Cell of interest centered in the field. Peripheral blood film:
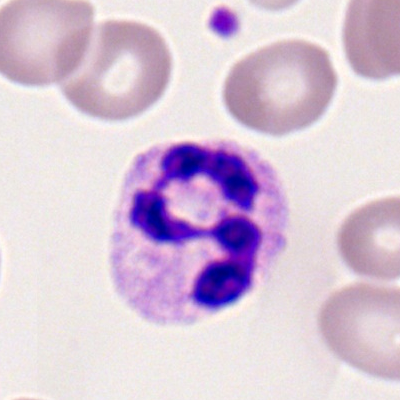 This is a polymorphonuclear neutrophil.